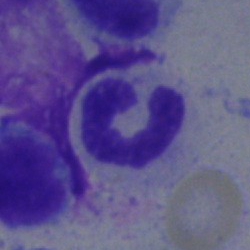
Morphology — polymorphonuclear neutrophil.